250 by 250 pixels. Bone marrow smear: 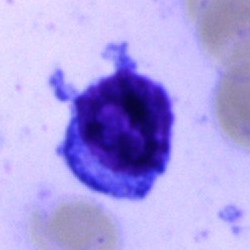Cell: lymphocyte.